Bone marrow smear: 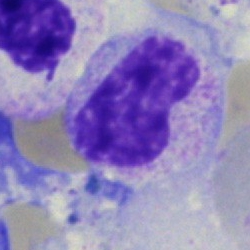
Impression — metamyelocyte.